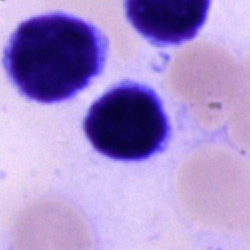{"cell_type": "lymphocyte", "lineage": "lymphoid"}